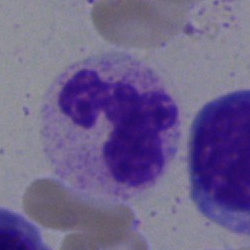

Cell type: segmented neutrophil.